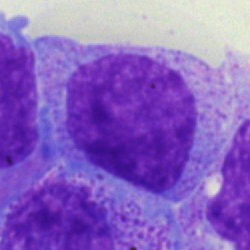

Classification = progranulocyte.